Bone marrow smear · 250 by 250 pixels — 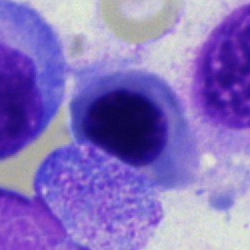 Cell type — nucleated red cell.